Cell of interest centered in the field; peripheral blood smear: 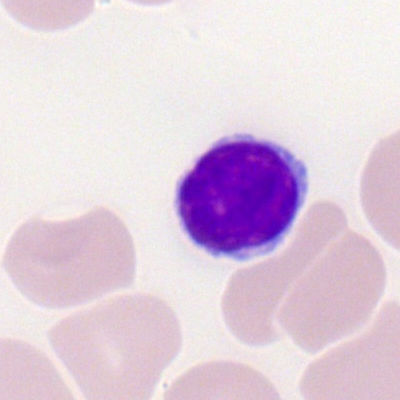Cell: typical lymphocyte.